May-Grünwald-Giemsa/Pappenheim stain · image size 250×250 · bone marrow aspirate smear — 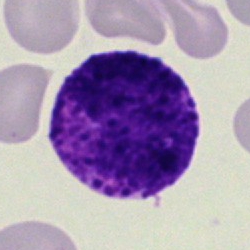
A basophil.